Peripheral blood film · field centered on one cell
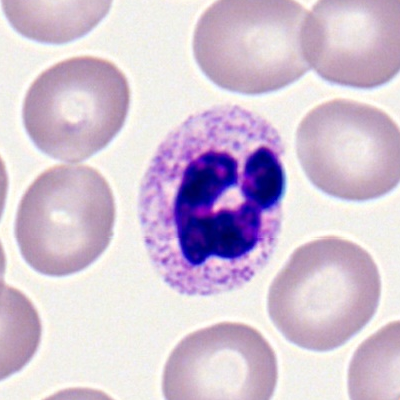 Morphology → neutrophil (segmented).